Peripheral blood smear; MGG stain:
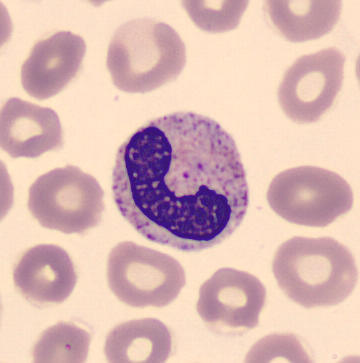
Morphology → band-form neutrophil.